Bone marrow smear. Field centered on one cell:
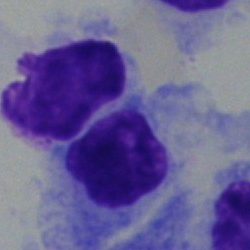
The classification is hairy cell.